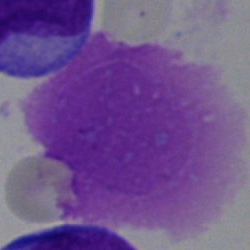

Morphology consistent with an artifact.